Brightfield microscopy, 40× oil immersion · image size 250×250 · bone marrow smear.
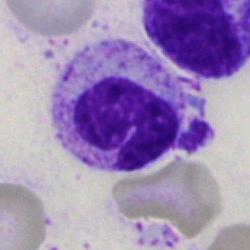 Morphology → segmented neutrophil.